Bone marrow smear
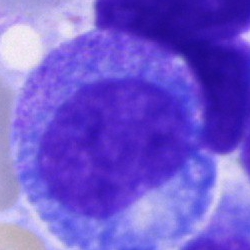
Cell type — progranulocyte.